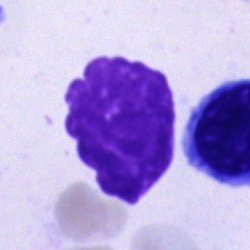Impression → artifact.